Romanowsky stain. Peripheral blood film:
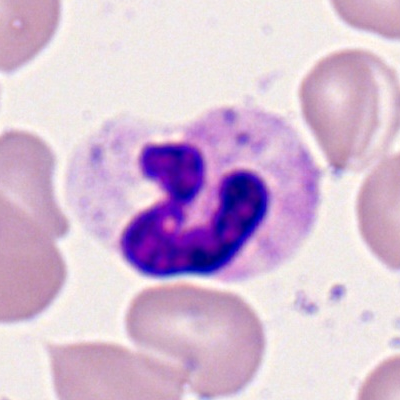This is a polymorphonuclear neutrophil.